Brightfield, 40× oil-immersion objective. Bone marrow aspirate smear:
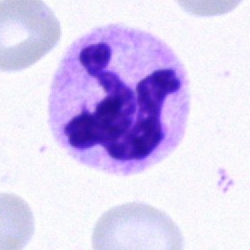
{"cell_type": "segmented neutrophil"}